Cropped around one cell. Bone marrow smear. 40× objective, oil immersion.
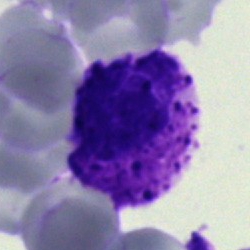Cell: basophilic granulocyte.